Bone marrow smear — 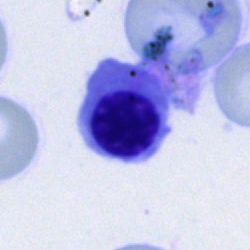 Cell type — erythroblast.